Bone marrow smear; 250×250 px — 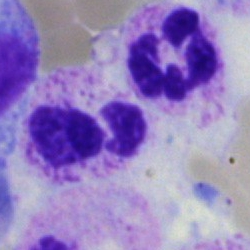

The classification is polymorphonuclear neutrophil.